Bone marrow smear:
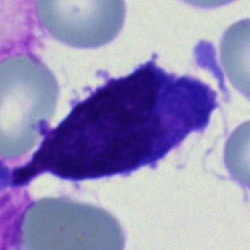
{"cell_type": "blast cell"}